Bone marrow smear. MGG-stained
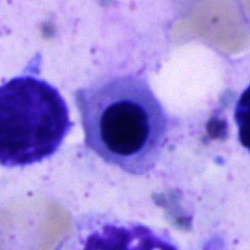

Q: What is shown here?
A: An erythroblast.